Bone marrow smear. Brightfield microscopy, 40× oil immersion — 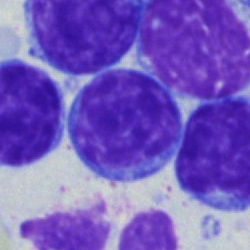

Specimen: bone marrow aspirate smear.
Cell type: lymphocyte.
Lineage: lymphoid.